Bone marrow aspirate smear:
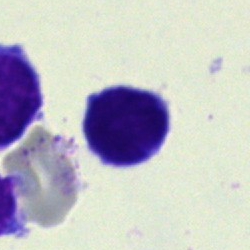{"cell_type": "lymphocyte", "lineage": "lymphoid"}